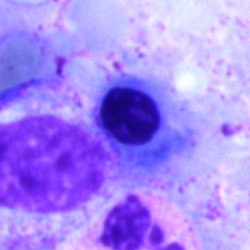

Impression — normoblast.